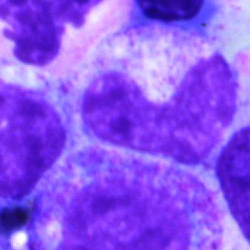The cell shown is a band neutrophil.